Bone marrow aspirate smear.
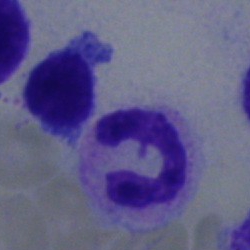Q: What is the morphological classification of this cell?
A: Segmented neutrophil.